Bone marrow smear · single-cell crop:
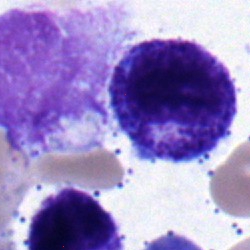 Morphology consistent with a myelocyte.